Cropped around one cell. May-Grünwald-Giemsa stain. Bone marrow smear.
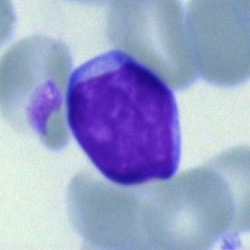Morphology — lymphocyte.